Peripheral blood smear; field centered on one cell — 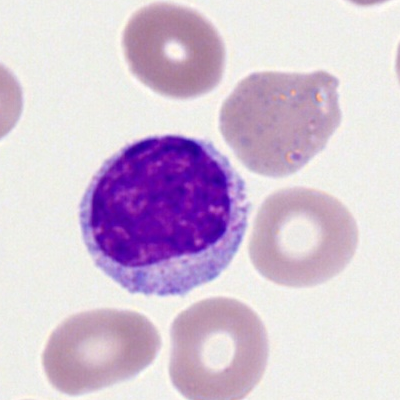A typical lymphocyte.